Bone marrow smear. 40× objective, oil immersion.
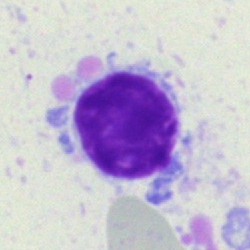
Q: Identify the cell.
A: This is a lymphocyte.